Bone marrow aspirate smear. 250×250 px.
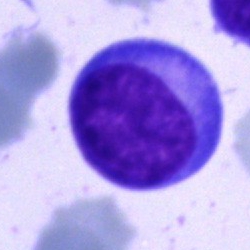

Q: Identify the cell.
A: A blast cell.